May-Grünwald-Giemsa stain. 40× oil immersion. Bone marrow aspirate smear.
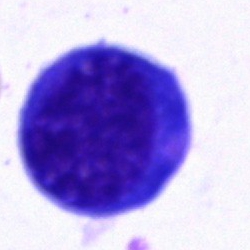

Specimen: bone marrow aspirate smear.
Cell: nucleated red cell.
Lineage: erythroid.